Bone marrow aspirate smear · brightfield, 40× oil-immersion objective
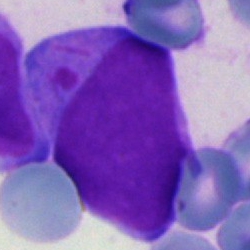

This is a blast.